May-Grünwald-Giemsa/Pappenheim stain. Bone marrow aspirate smear
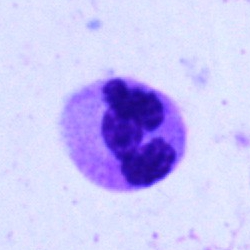 Q: Identify the cell.
A: It is a neutrophil (segmented).